Bone marrow aspirate smear. Image size 250×250: 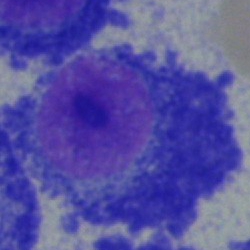 Q: Which cell type is shown here?
A: Plasmacyte.